Bone marrow smear: 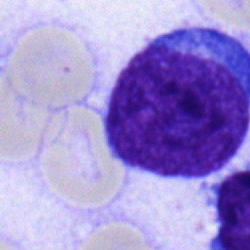
The cell shown is a lymphocyte.